Bone marrow smear: 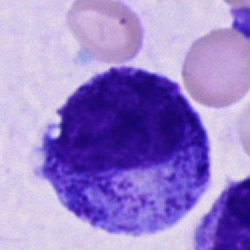Morphological class: progranulocyte.